40× objective, oil immersion · bone marrow smear · single-cell crop:
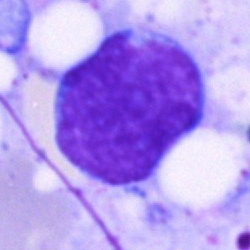

Specimen: bone marrow smear.
Classification: blast.